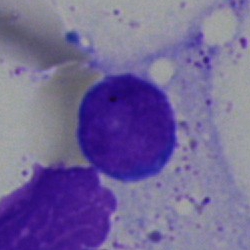Q: What is shown here?
A: This is a lymphocyte.